Bone marrow aspirate smear.
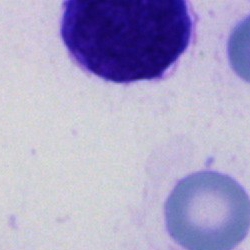

This is an unidentifiable cell.